Bone marrow aspirate smear · 250×250 · cell of interest centered in the field — 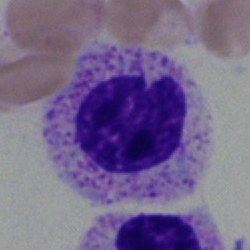Specimen: bone marrow smear.
Classification: myelocyte.